Bone marrow smear: 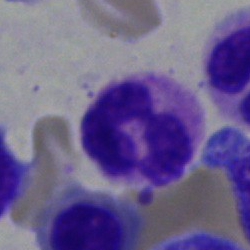

Q: What type of cell is this?
A: Segmented neutrophil.